Bone marrow smear:
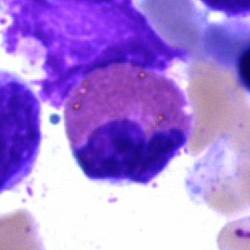Specimen: bone marrow aspirate smear.
Cell: eosinophilic granulocyte.
Lineage: myeloid.